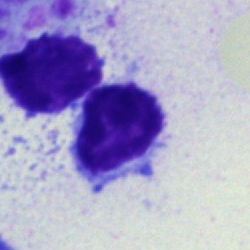 Q: Identify the cell.
A: Lymphocyte.